Peripheral blood smear:
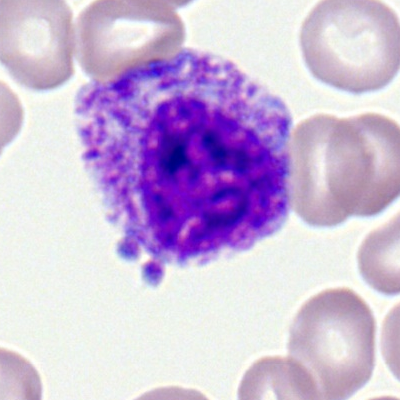

Morphological class: myelocyte.